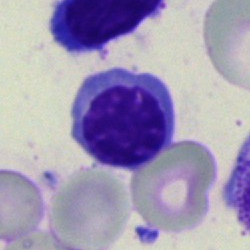Q: What type of cell is this?
A: It is a nucleated red cell.